Peripheral blood film.
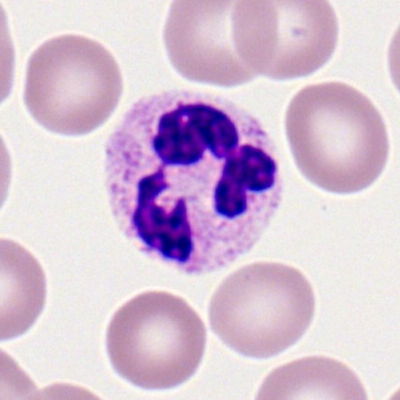 Showing a polymorphonuclear neutrophil.